Cropped around one cell · MGG-stained · bone marrow aspirate smear
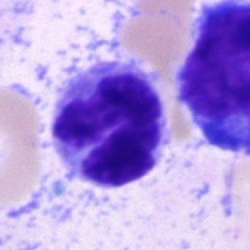{"cell_type": "monocyte", "lineage": "myeloid"}